Bone marrow smear — 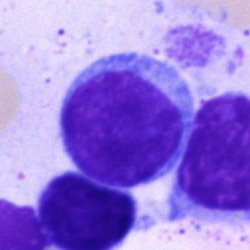{"cell_type": "lymphocyte"}